MGG-stained. Bone marrow smear:
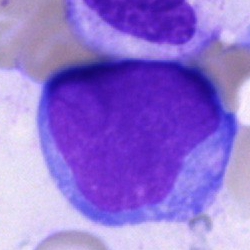

Specimen: bone marrow smear.
Cell type: blast cell.